Bone marrow aspirate smear: 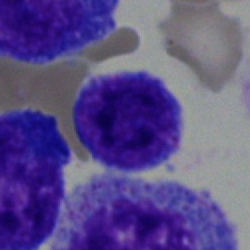
Cell type: lymphocyte.